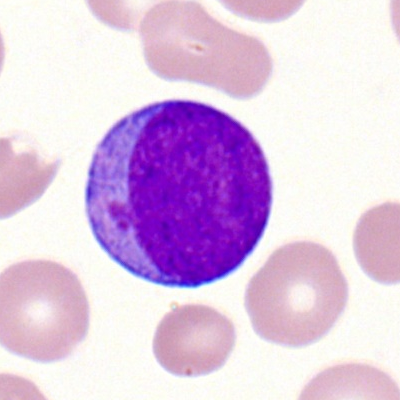

{"cell_type": "myeloblast", "lineage": "myeloid"}